250 by 250 pixels; bone marrow aspirate smear:
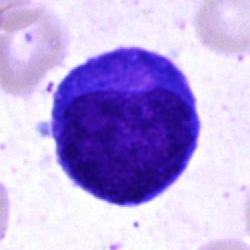 A blast.